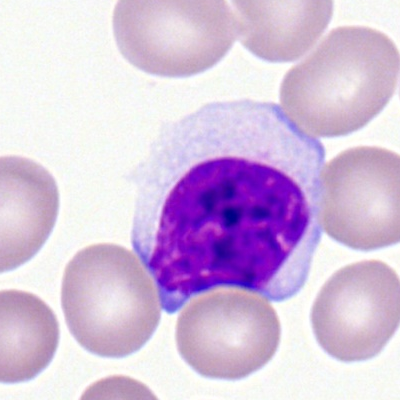

Q: Which cell type is shown here?
A: It is a lymphocyte.